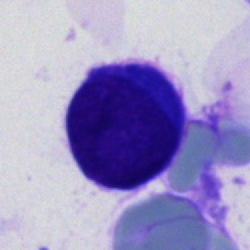

Morphology consistent with an unidentifiable cell.